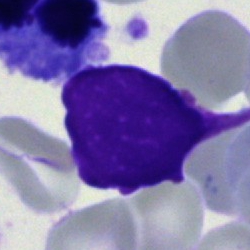
Specimen: bone marrow smear.
Morphological class: artifact.